Brightfield microscopy, 40× oil immersion; bone marrow smear:
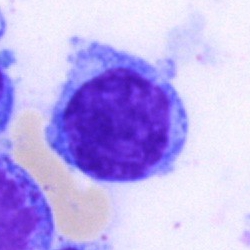 This is a lymphocyte.